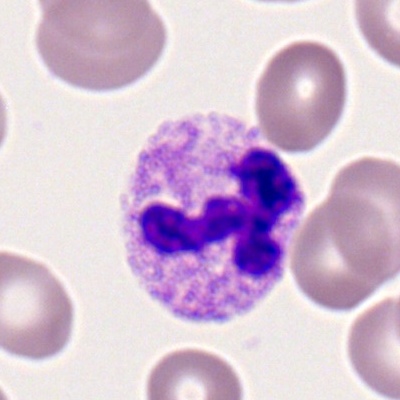
A polymorphonuclear neutrophil on a peripheral blood smear.